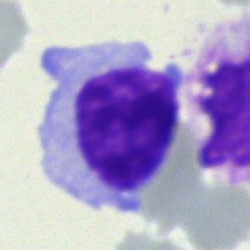

Classification — lymphocyte.